Bone marrow smear:
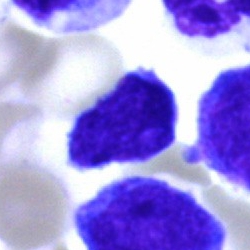

Cell type: lymphocyte.